Bone marrow aspirate smear:
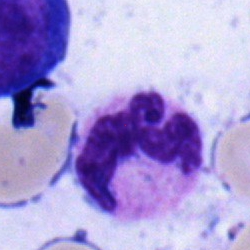Q: Which cell type is shown here?
A: Segmented neutrophil.